Bone marrow smear
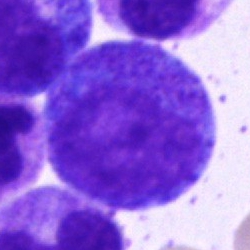 The cell shown is a progranulocyte.